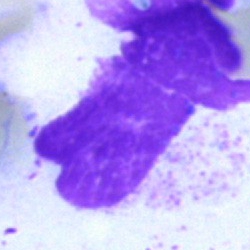
An artefact on a bone marrow smear.